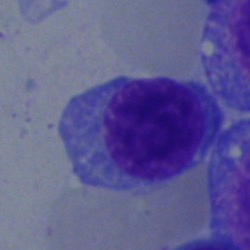 Morphological class: nucleated red blood cell.